Bone marrow aspirate smear. May-Grünwald-Giemsa/Pappenheim stain. Single-cell crop.
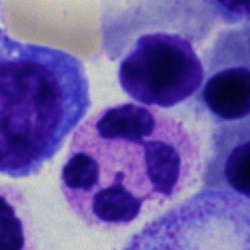

A neutrophil (segmented).